Bone marrow aspirate smear — 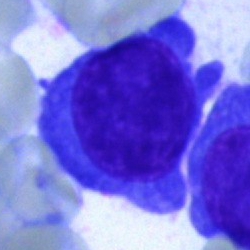 A plasma cell.